Bone marrow smear. May-Grünwald-Giemsa stain. 40× oil immersion — 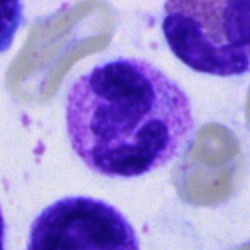

Q: What is the morphological classification of this cell?
A: It is a segmented neutrophil.